Bone marrow aspirate smear — 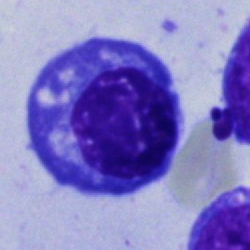

The cell shown is a normoblast.